250×250 px · bone marrow aspirate smear · brightfield microscopy, 40× oil immersion.
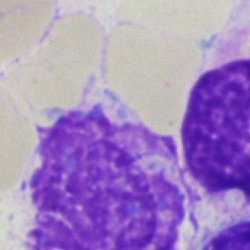 The classification is artifact.